Bone marrow smear · May-Grünwald-Giemsa/Pappenheim stain
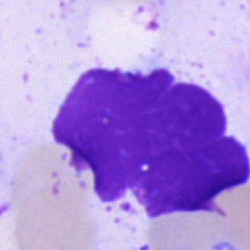 Impression — artifact.